Bone marrow aspirate smear.
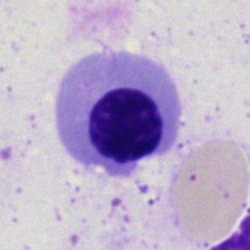 Q: Identify the cell.
A: Normoblast.